Bone marrow aspirate smear
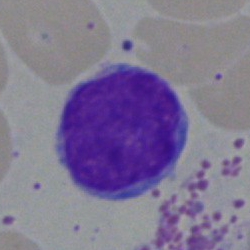

Morphological class: lymphocyte.